Bone marrow smear. Cell of interest centered in the field.
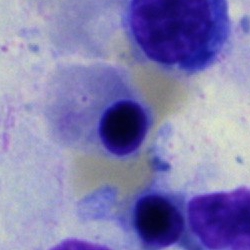

Specimen: bone marrow smear.
Morphological class: nucleated red blood cell.